Bone marrow smear · field centered on one cell
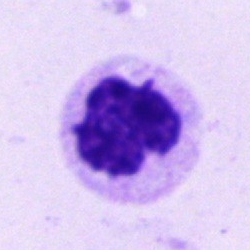Segmented neutrophil.